Bone marrow aspirate smear
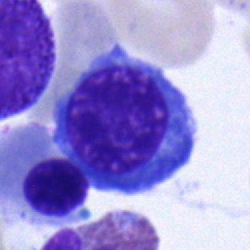 Morphological class — nucleated red cell.